Bone marrow smear.
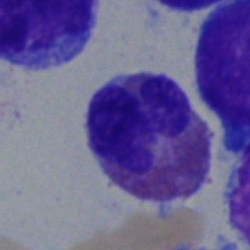 Q: What type of cell is this?
A: An eosinophilic granulocyte.